May-Grünwald-Giemsa stain · bone marrow smear:
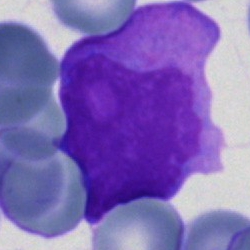Showing a blast.